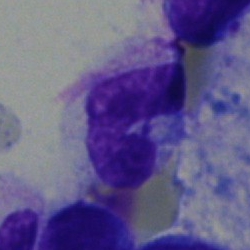

Impression — monocyte.